Bone marrow smear · cropped around one cell.
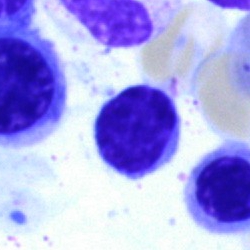
Classification — lymphocyte.